Bone marrow aspirate smear · May-Grünwald-Giemsa/Pappenheim stain:
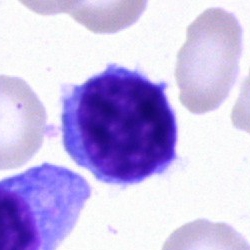 Morphological class: lymphocyte.